Bone marrow smear: 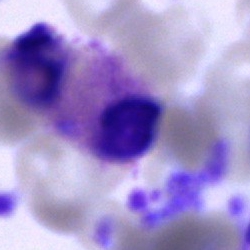
An eosinophil.